Bone marrow smear: 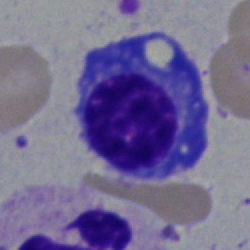

Specimen: bone marrow smear.
Cell type: plasmacyte.
Lineage: lymphoid.